250 by 250 pixels · bone marrow aspirate smear — 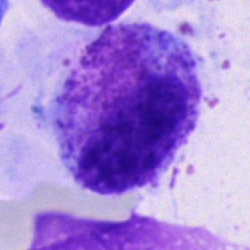
Classification — other cell.